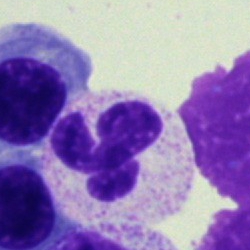
This is a segmented neutrophil.